Single-cell crop; bone marrow smear: 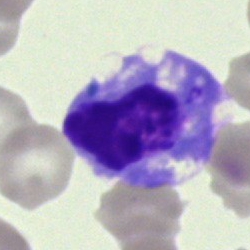

Artefact.